Bone marrow aspirate smear · 40× oil immersion · single-cell crop — 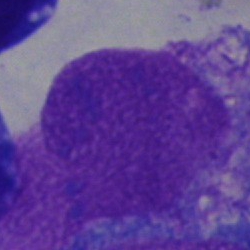

Cell type = artifact.